Bone marrow aspirate smear
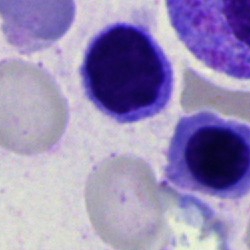The classification is lymphocyte.